250 by 250 pixels. Bone marrow aspirate smear — 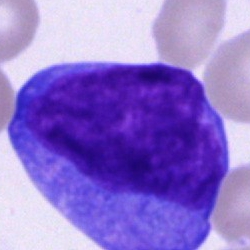
Morphology consistent with a blast.